Bone marrow aspirate smear.
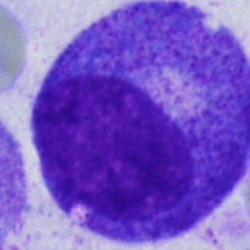 Q: What type of cell is this?
A: Promyelocyte.